Bone marrow aspirate smear.
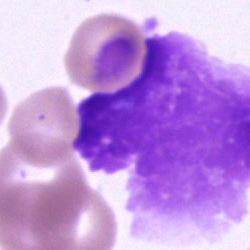

Morphology consistent with an artefact.